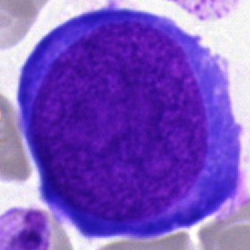
A pronormoblast on a bone marrow smear.